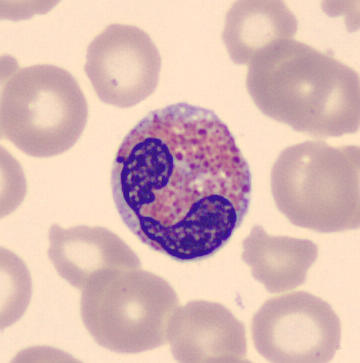Showing an eosinophilic granulocyte. Image: Peripheral blood film · 360×363 px.